Bone marrow aspirate smear:
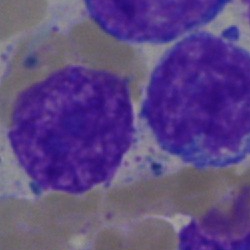 Cell — lymphocyte.